Bone marrow smear
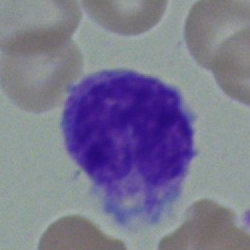

{"cell_type": "monocyte"}